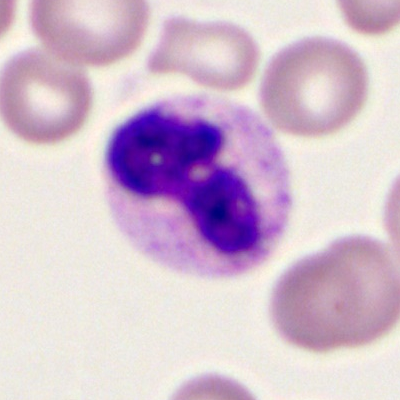 {"cell_type": "neutrophil (segmented)", "lineage": "myeloid"}